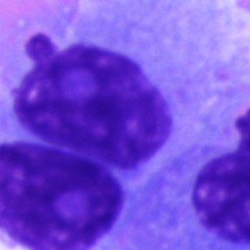

Bone marrow smear showing a plasmacyte.